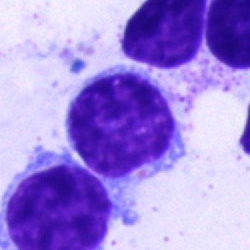

The cell shown is a lymphocyte.